Single-cell crop. Bone marrow aspirate smear:
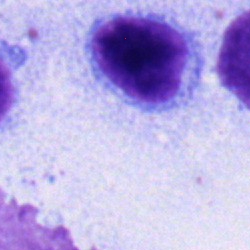This is a lymphocyte.